250 by 250 pixels. Bone marrow smear:
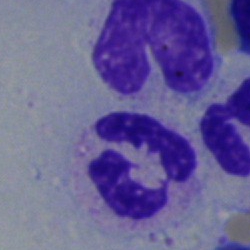 Q: What is shown here?
A: Polymorphonuclear neutrophil.